Bone marrow smear
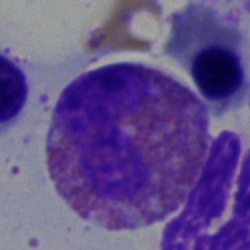
Morphological class — eosinophilic granulocyte.